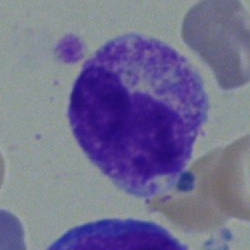 Metamyelocyte.